Bone marrow aspirate smear: 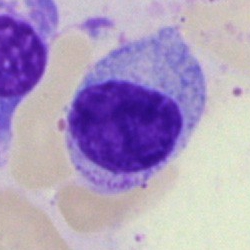 {"cell_type": "lymphocyte", "lineage": "lymphoid"}